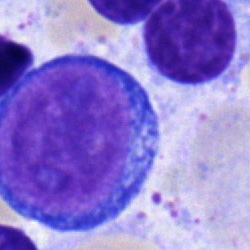The cell shown is a proerythroblast.